Bone marrow aspirate smear; May-Grünwald-Giemsa/Pappenheim stain; 40× oil immersion:
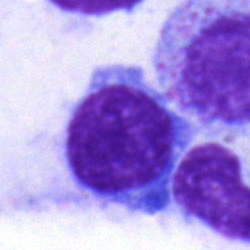
A lymphocyte.